Bone marrow aspirate smear — 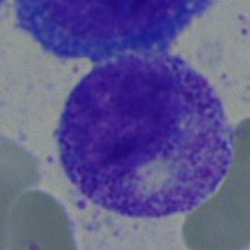Cell at the center identified as a myelocyte.